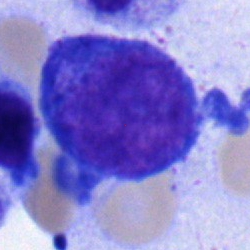

{"cell_type": "pronormoblast", "lineage": "erythroid"}